250×250 px · single-cell crop · bone marrow smear:
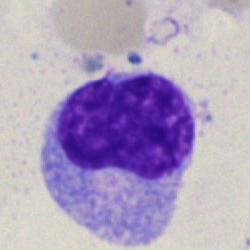

Specimen: bone marrow smear.
Cell: myelocyte.
Lineage: myeloid.